Bone marrow aspirate smear. Pappenheim-stained. Single-cell crop:
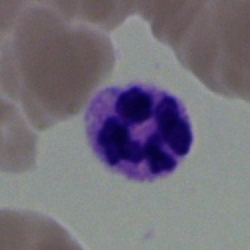

Cell = polymorphonuclear neutrophil.